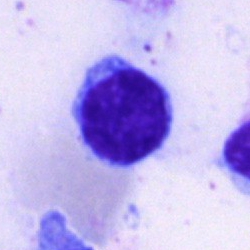
Bone marrow aspirate smear, cell at the center — lymphocyte.